Bone marrow aspirate smear: 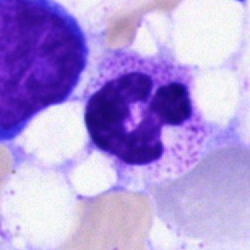

Q: Identify the cell.
A: A segmented neutrophil.